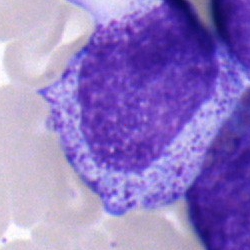
A myelocyte.